Bone marrow smear. Pappenheim-stained. Brightfield microscopy, 40× oil immersion — 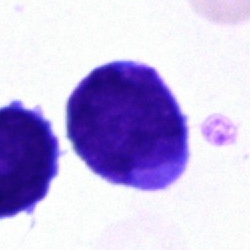This is a blast cell.